May-Grünwald-Giemsa/Pappenheim stain; bone marrow smear: 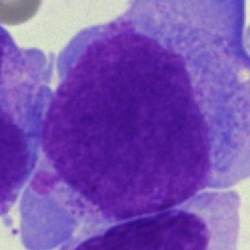 Blast cell.